Bone marrow smear
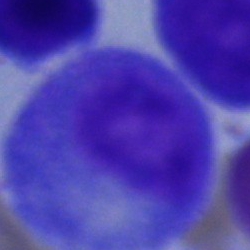Classification: progranulocyte.